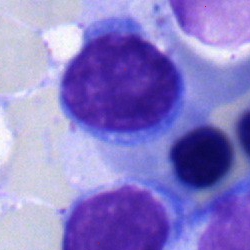Cell at the center identified as a lymphocyte.